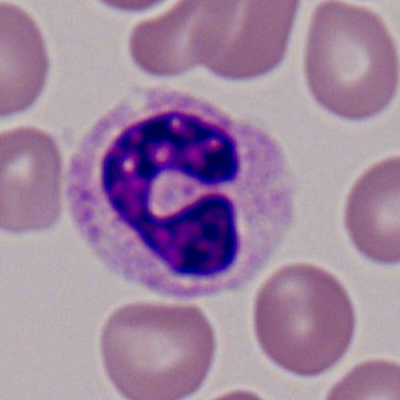

Cell — polymorphonuclear neutrophil.